Bone marrow aspirate smear — 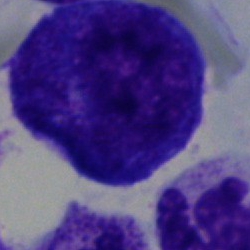

Impression — promyelocyte.